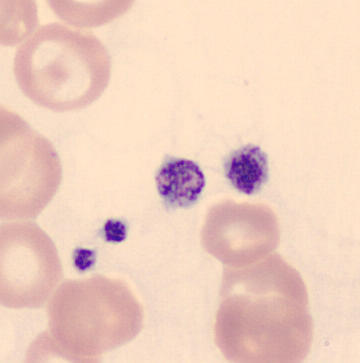

Classification — platelet. Preparation: Peripheral blood smear. 360×363 px.